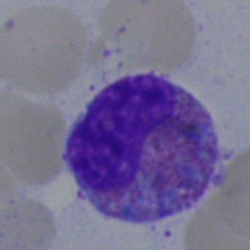

Q: What cell is this?
A: This is an eosinophilic granulocyte.